Brightfield, 40× oil-immersion objective. Bone marrow aspirate smear.
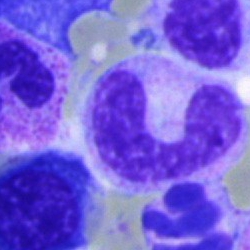 Showing a stab cell.